Bone marrow aspirate smear · image size 250×250 · brightfield microscopy, 40× oil immersion: 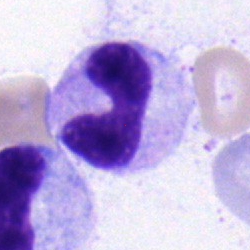Neutrophil (band).